Peripheral blood smear · 400×400 px · 100× oil immersion: 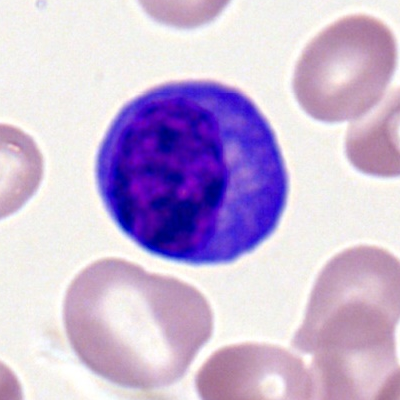 Cell at the center identified as an atypical lymphocyte.